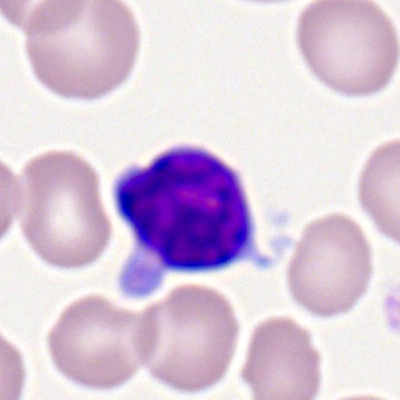 Specimen: peripheral blood film.
Morphological class: typical lymphocyte.
Lineage: lymphoid.